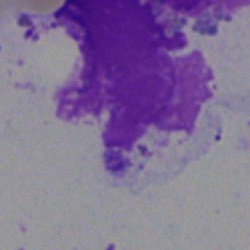
Impression → artifact.